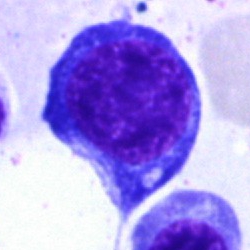
Morphology consistent with an erythroblast.